Bone marrow aspirate smear. May-Grünwald-Giemsa/Pappenheim stain:
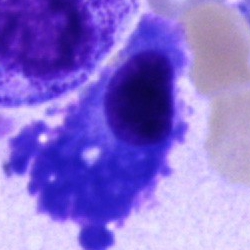Morphological class — plasma cell.